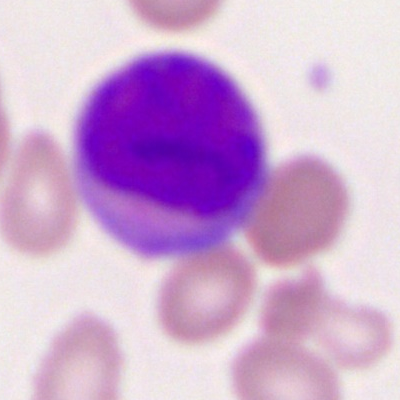 Classification: myeloid blast.